Peripheral blood smear.
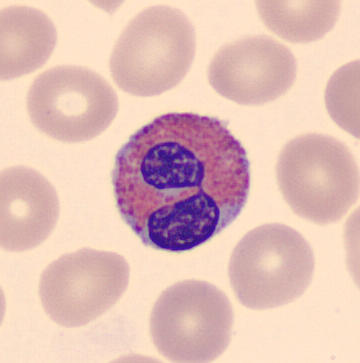Classification: eosinophilic granulocyte.